Bone marrow aspirate smear:
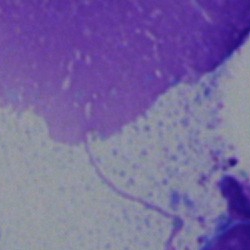 Q: What is shown here?
A: An artifact.